Bone marrow aspirate smear · single-cell crop:
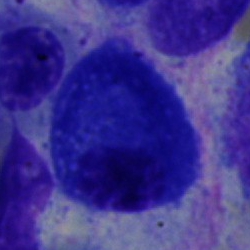 {"cell_type": "plasma cell"}